Bone marrow smear; 40× objective, oil immersion; cropped around one cell.
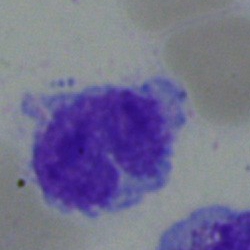
Q: Which cell type is shown here?
A: This is a monocyte.